Bone marrow smear; field centered on one cell: 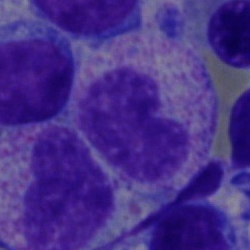

Cell — metamyelocyte.